Bone marrow aspirate smear — 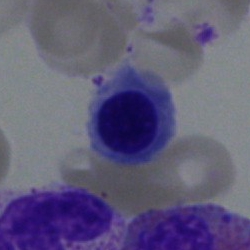 Specimen: bone marrow smear.
Cell: nucleated red blood cell.
Lineage: erythroid.